250 by 250 pixels; bone marrow smear.
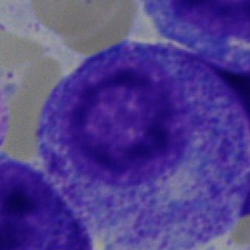Specimen: bone marrow aspirate smear.
Classification: progranulocyte.
Lineage: myeloid.